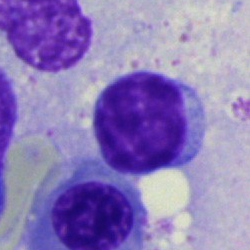 The cell is lymphocyte.